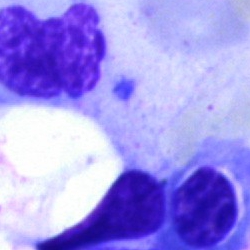
Morphology — artifact.